Bone marrow aspirate smear. Cropped around one cell.
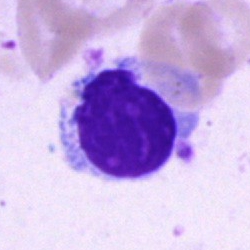Showing a lymphocyte.